Peripheral blood film · M8 digital microscope (Precipoint), 100× oil immersion · 400×400 — 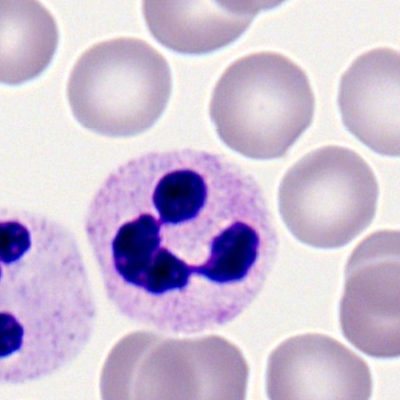 The cell type is neutrophil (segmented).